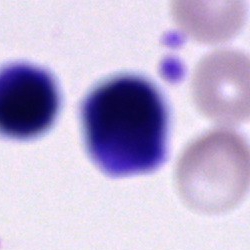 Bone marrow aspirate smear, cell at the center — unidentifiable cell.